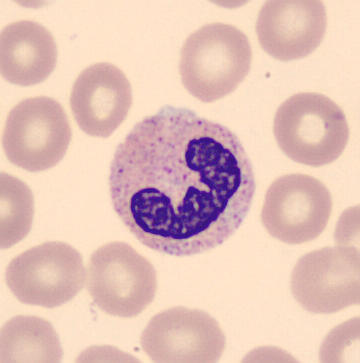Impression → segmented neutrophil.